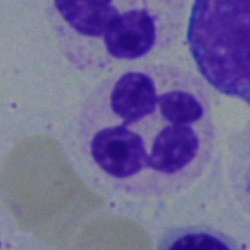

{"cell_type": "segmented neutrophil", "lineage": "myeloid"}